Peripheral blood film
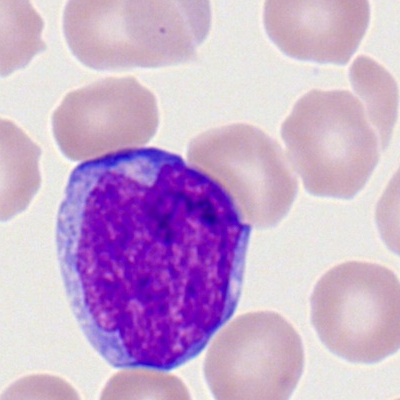
Morphology — myeloblast.